Peripheral blood film. Romanowsky-stained.
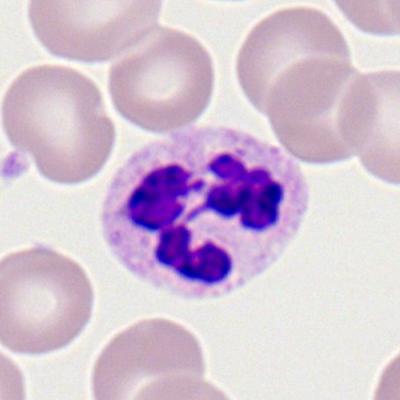

A neutrophil (segmented).